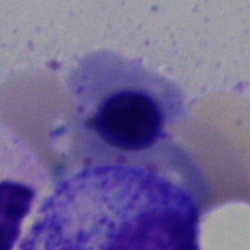Cell type = nucleated red cell.